Bone marrow smear — 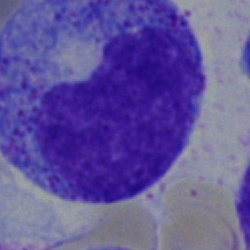Morphology — promyelocyte.